MGG-stained; bone marrow aspirate smear
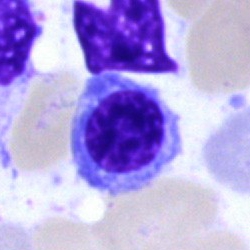

Morphological class = erythroblast.